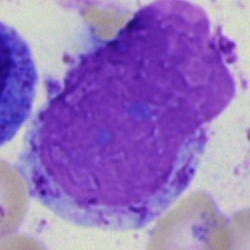

Artifact.